Bone marrow smear.
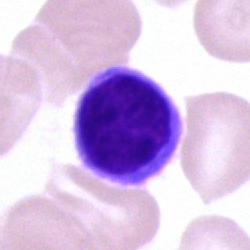

A lymphocyte.